Peripheral blood smear: 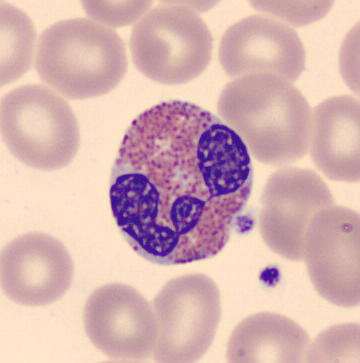
The cell type is eosinophilic granulocyte.